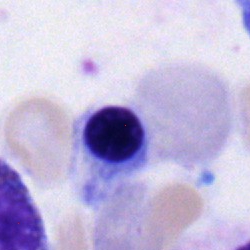Cell at the center identified as an erythroblast.